Bone marrow smear: 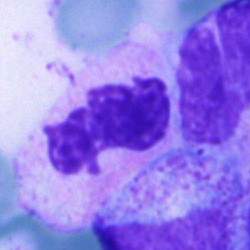 Q: What cell is this?
A: This is a neutrophil (segmented).